Peripheral blood film. Romanowsky-type stain. Brightfield, 100× oil-immersion objective
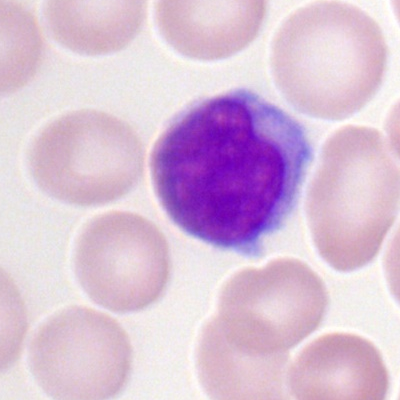Showing a lymphocyte.